Pappenheim-stained; bone marrow aspirate smear — 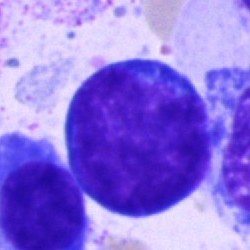
Classification — proerythroblast.